Bone marrow smear. 250×250: 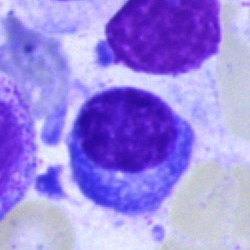 Q: Identify the cell.
A: This is a plasmacyte.